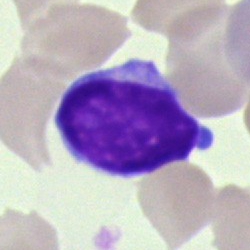Cell at the center identified as a lymphocyte.